Bone marrow smear
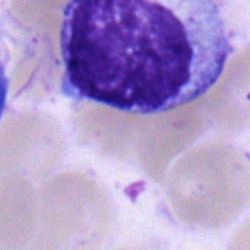 Morphology consistent with a monocyte.